Bone marrow aspirate smear · 250×250
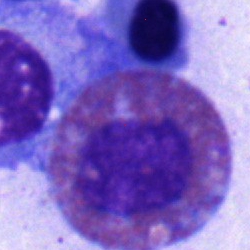The cell shown is an eosinophil.